Bone marrow aspirate smear; MGG-stained:
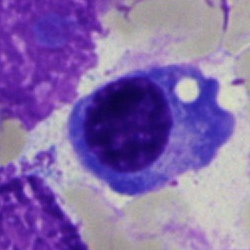 Q: What cell is this?
A: A plasma cell.